Bone marrow smear; May-Grünwald-Giemsa stain
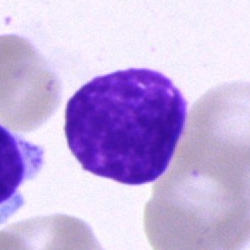
{"cell_type": "artifact"}